May-Grünwald-Giemsa stain · cropped around one cell · bone marrow smear — 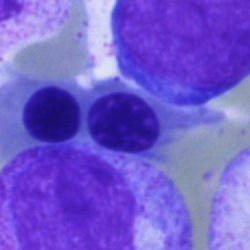 Nucleated red blood cell.